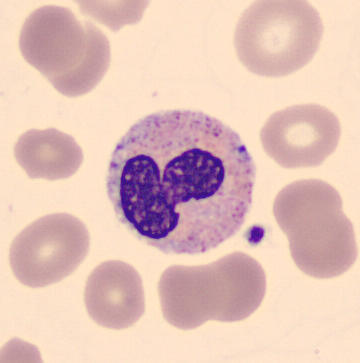
Image: May-Grünwald-Giemsa-stained. CellaVision DM96 digital cell image. Peripheral blood film.

Morphology → neutrophil (band).